Bone marrow smear.
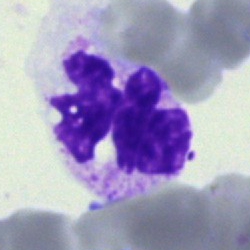Specimen: bone marrow smear.
Cell type: segmented neutrophil.